Bone marrow aspirate smear; single-cell crop; brightfield microscopy, 40× oil immersion:
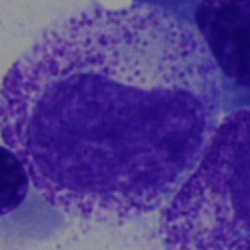
Q: Which cell type is shown here?
A: This is a metamyelocyte.